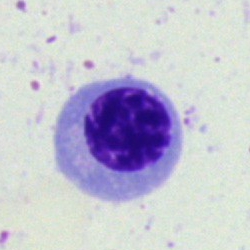
Cell at the center identified as an erythroblast.